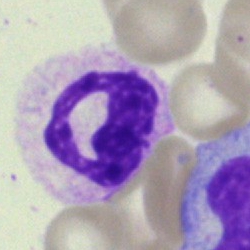

Showing a polymorphonuclear neutrophil.